Bone marrow smear. Brightfield microscopy, 40× oil immersion. Cell of interest centered in the field: 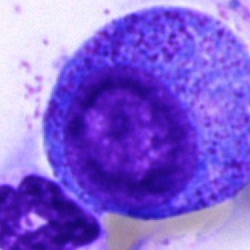Promyelocyte.